Bone marrow aspirate smear. Brightfield microscopy, 40× oil immersion. Image size 250×250 — 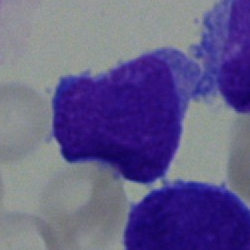 The cell is blast.